May-Grünwald-Giemsa stain. Bone marrow aspirate smear
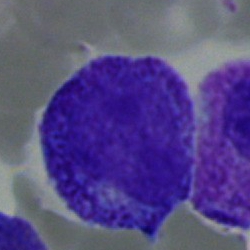

Specimen: bone marrow smear.
Cell: promyelocyte.
Lineage: myeloid.